Cell of interest centered in the field; bone marrow smear.
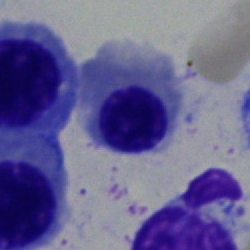

Q: Which cell type is shown here?
A: It is a nucleated red blood cell.